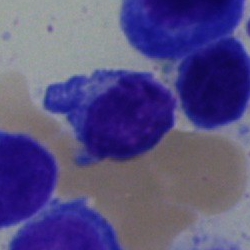Specimen: bone marrow aspirate smear.
Morphological class: lymphocyte.